Bone marrow aspirate smear — 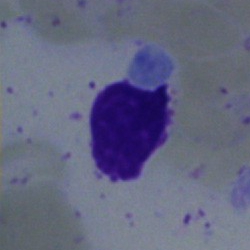Showing a lymphocyte.